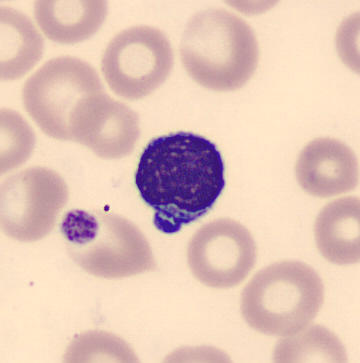 Impression → lymphocyte.